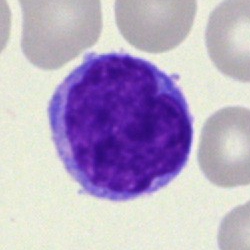

Blast.